Bone marrow aspirate smear:
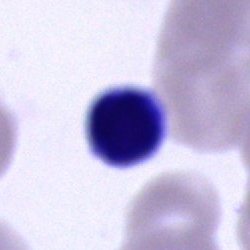

Lymphocyte.